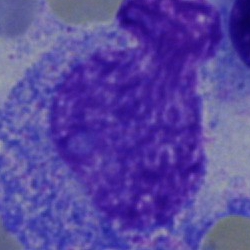A progranulocyte on a bone marrow smear.